Bone marrow aspirate smear: 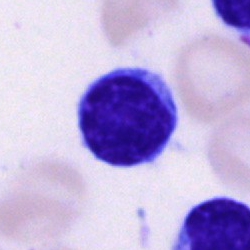Specimen: bone marrow smear.
Classification: lymphocyte.